Bone marrow smear
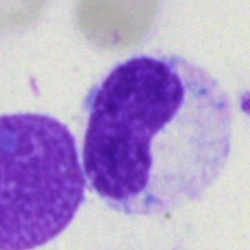 Q: Identify the cell.
A: It is a neutrophil (band).